Bone marrow smear:
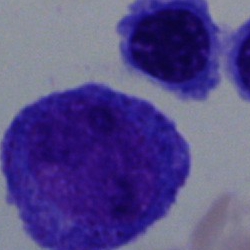 Q: What cell is this?
A: It is an erythroblast.